Bone marrow aspirate smear — 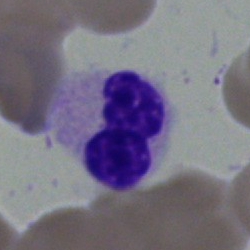 Morphology — segmented neutrophil.